Bone marrow smear; field centered on one cell.
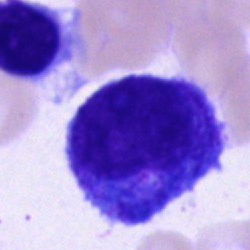 Showing a promyelocyte.